Peripheral blood film: 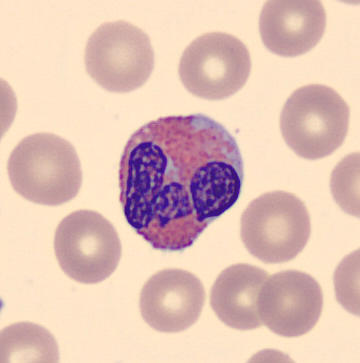

Morphological class — eosinophil.